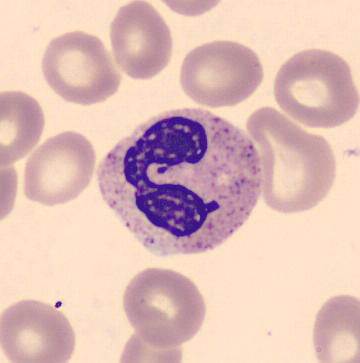
Q: Identify the cell.
A: This is a polymorphonuclear neutrophil.